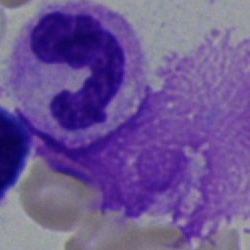Neutrophil (band).